May-Grünwald-Giemsa/Pappenheim stain · bone marrow smear · brightfield microscopy, 40× oil immersion — 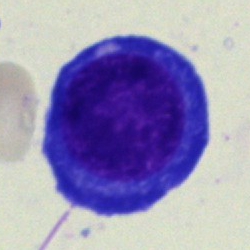
A nucleated red cell.